Brightfield microscopy, 40× oil immersion · single-cell crop · bone marrow smear — 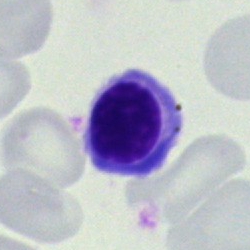 Impression → nucleated red cell.